Bone marrow aspirate smear:
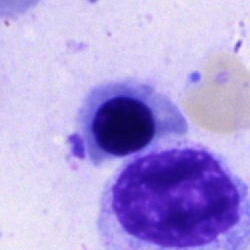Q: Which cell type is shown here?
A: A normoblast.